Bone marrow smear:
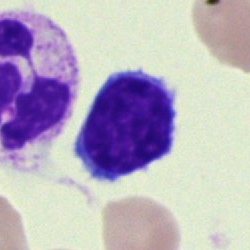 The cell shown is a lymphocyte.